Bone marrow aspirate smear:
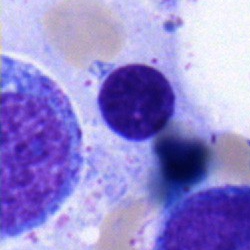 Specimen: bone marrow smear.
Cell type: promyelocyte.
Lineage: myeloid.